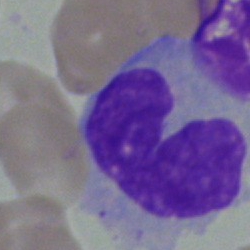 {"cell_type": "monocyte"}